Image size 250×250 · bone marrow smear.
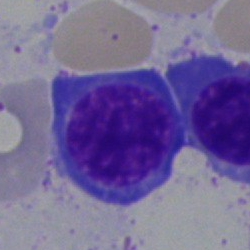Impression → nucleated red cell.